Field centered on one cell; bone marrow aspirate smear: 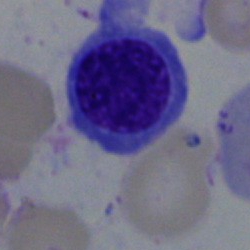Cell at the center identified as a normoblast.